Peripheral blood film; field centered on one cell
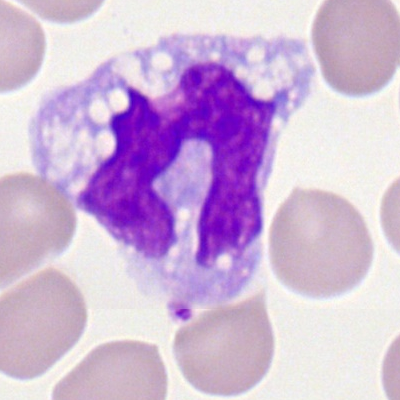
Cell at the center identified as a monocyte.